250 by 250 pixels · bone marrow aspirate smear · MGG-stained — 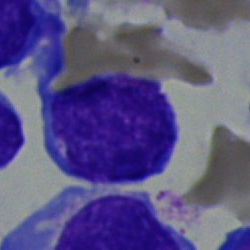
This is a blast cell.